Pappenheim-stained. Bone marrow smear. Cropped around one cell.
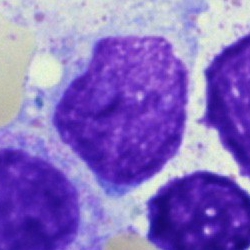Q: What is shown here?
A: It is an artefact.